Bone marrow smear.
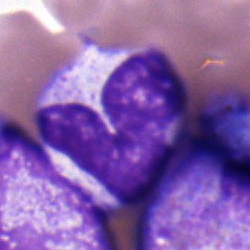 Cell = band neutrophil.